Peripheral blood film: 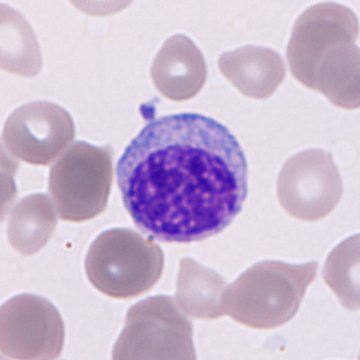
The cell is immature granulocyte.